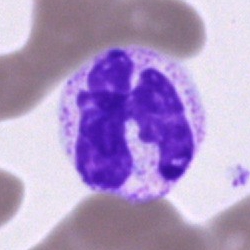
Single-cell crop from a bone marrow smear: polymorphonuclear neutrophil.